Peripheral blood smear · Romanowsky stain — 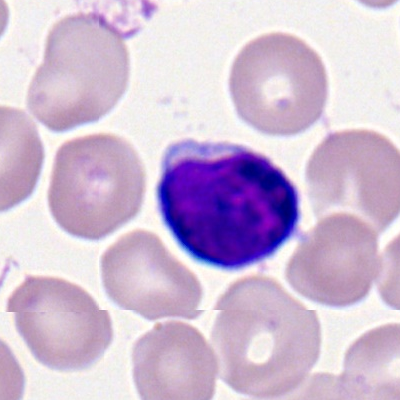

The cell type is typical lymphocyte.